Field centered on one cell · brightfield, 40× oil-immersion objective · bone marrow smear
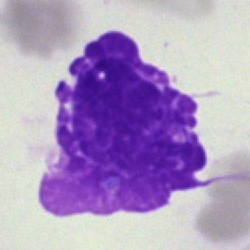 Classification = artefact.